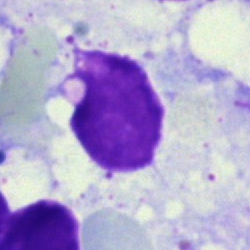Showing an artefact.